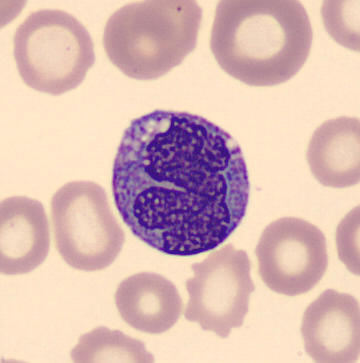This is a monocyte.

May Grünwald-Giemsa stain; peripheral blood smear.